Single-cell crop; bone marrow smear
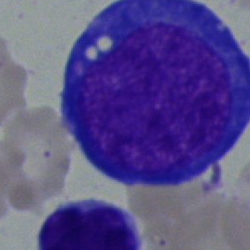
Cell type — pronormoblast.